Bone marrow aspirate smear
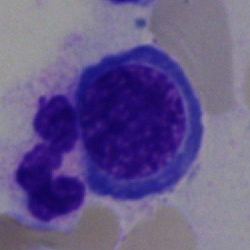The cell shown is an erythroblast.